Bone marrow smear — 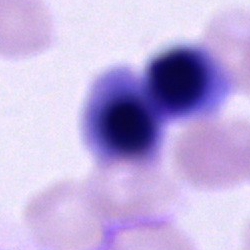
Q: Which cell type is shown here?
A: An unidentifiable cell.